Bone marrow smear
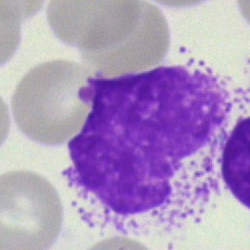Artefact.